Bone marrow aspirate smear; MGG-stained:
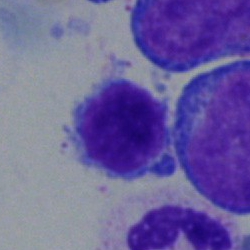 Lymphocyte.